Bone marrow smear — 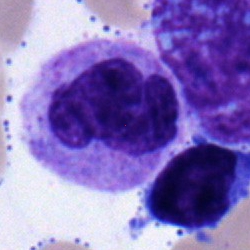 Showing a stab cell.